Bone marrow smear — 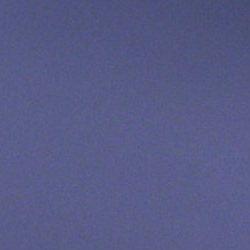
Showing an artefact.